Bone marrow aspirate smear · brightfield microscopy, 40× oil immersion · image size 250×250 — 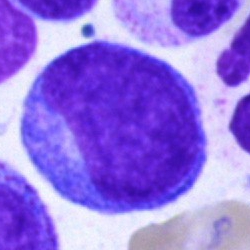

Morphological class = blast.